Peripheral blood film: 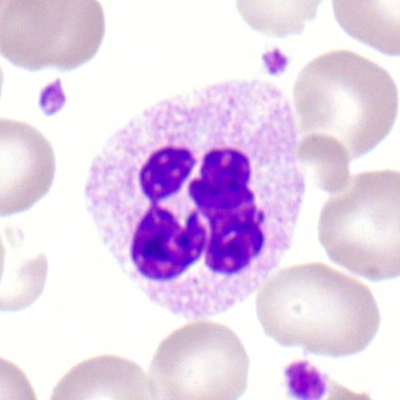
{"cell_type": "neutrophil (segmented)"}